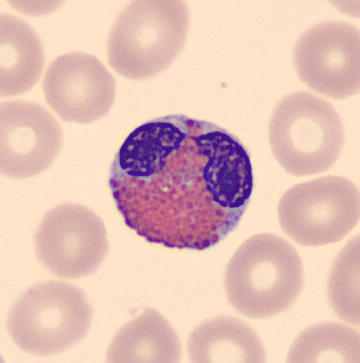
Peripheral blood smear showing an eosinophil.